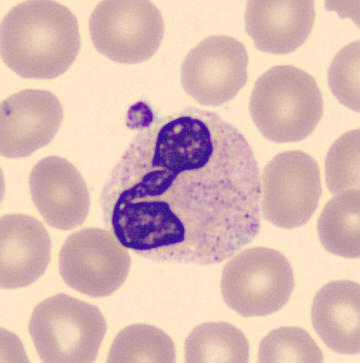

Specimen: peripheral blood smear.
Morphological class: neutrophil (segmented).